Single-cell crop. Peripheral blood film: 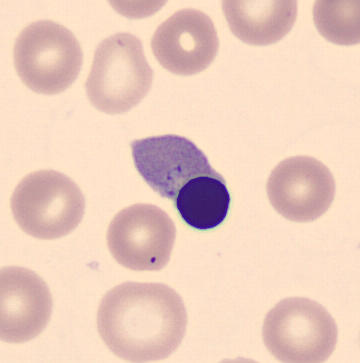 Morphology → nucleated red cell.